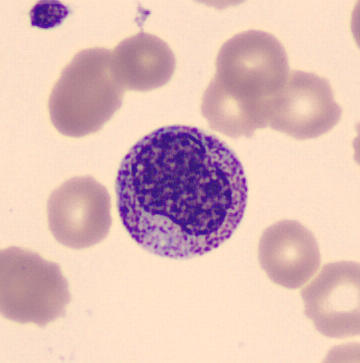
Single-cell crop from a peripheral blood smear: myelocyte.